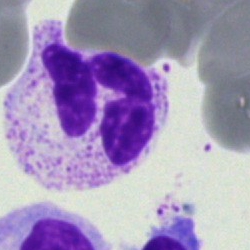
Cell — segmented neutrophil.